Image size 400×400 · peripheral blood film.
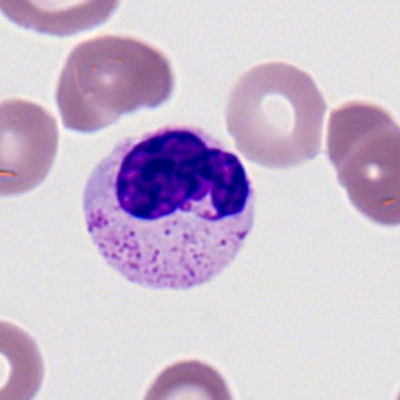 Specimen: peripheral blood film.
Classification: neutrophil (segmented).
Lineage: myeloid.